250×250 px. Bone marrow aspirate smear — 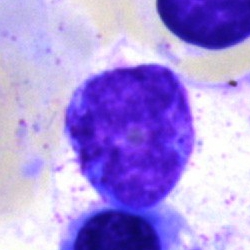

Q: What cell is this?
A: This is a monocyte.